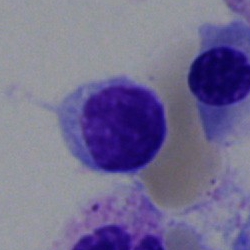Q: What type of cell is this?
A: A lymphocyte.